May-Grünwald-Giemsa stain; bone marrow smear: 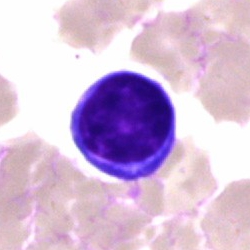

Showing a lymphocyte.